Bone marrow smear:
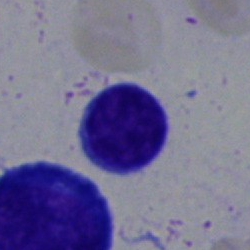
Q: What is the morphological classification of this cell?
A: It is a lymphocyte.